Single-cell crop; bone marrow smear — 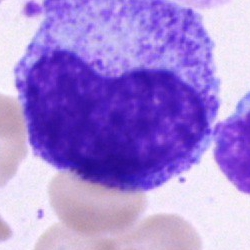 Morphology consistent with a promyelocyte.